May Grünwald-Giemsa stain. Peripheral blood smear: 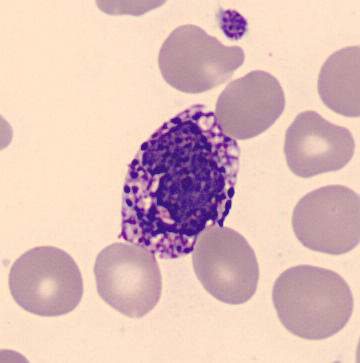Cell at the center identified as a basophilic granulocyte.